Bone marrow aspirate smear; 250×250; single-cell crop: 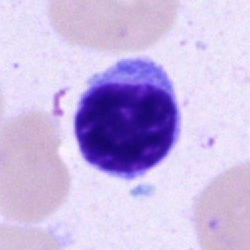
The classification is lymphocyte.